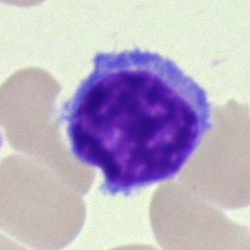
Classification — lymphocyte.